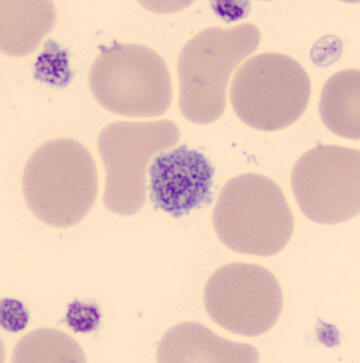Acquisition: Peripheral blood film; May Grünwald-Giemsa stain; image size 360×363.
Impression — platelet.